Bone marrow smear: 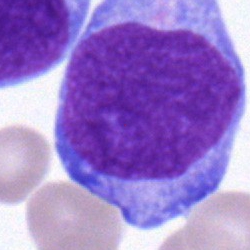 A blast cell.